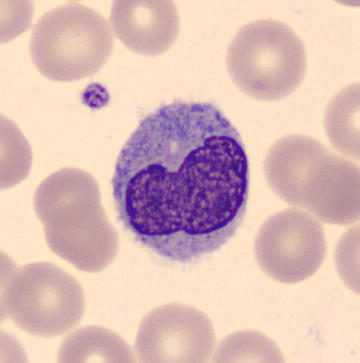

Morphology — monocyte.